100× objective, oil immersion; peripheral blood smear
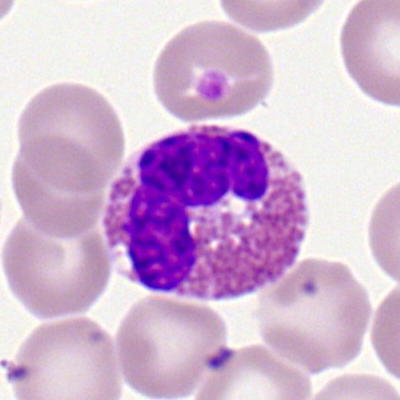

Morphological class — eosinophilic granulocyte.